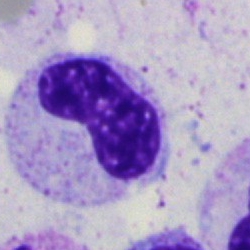
Impression — neutrophil (band).